Bone marrow smear: 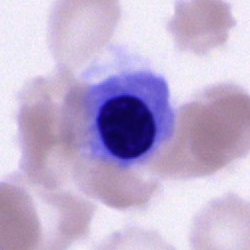

{"cell_type": "erythroblast", "lineage": "erythroid"}